Bone marrow smear · 250 by 250 pixels: 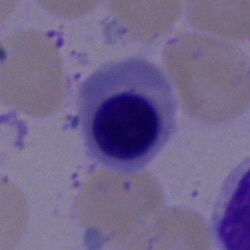 Q: Identify the cell.
A: It is a nucleated red cell.